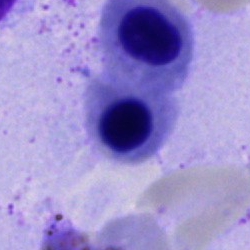

Cell type — erythroblast.